Bone marrow aspirate smear · single-cell crop — 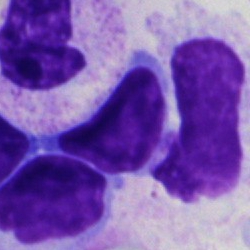
Cell type = lymphocyte.